Bone marrow aspirate smear: 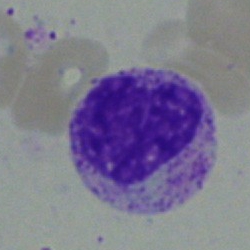 Specimen: bone marrow aspirate smear.
Morphological class: myelocyte.
Lineage: myeloid.